Field centered on one cell · 250 by 250 pixels · bone marrow aspirate smear:
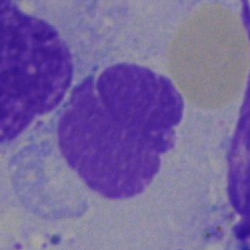 This is an artifact.